Bone marrow smear
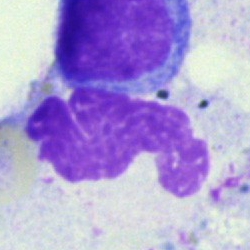

{"cell_type": "artifact"}